250 by 250 pixels; bone marrow smear:
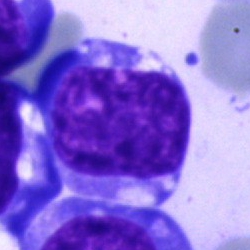
Cell at the center identified as a blast.